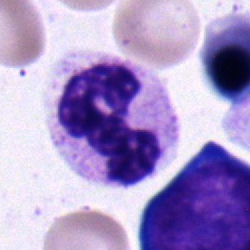

Cell type — segmented neutrophil.